Bone marrow aspirate smear:
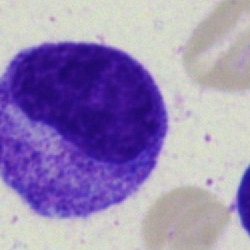
Morphology consistent with a metamyelocyte.